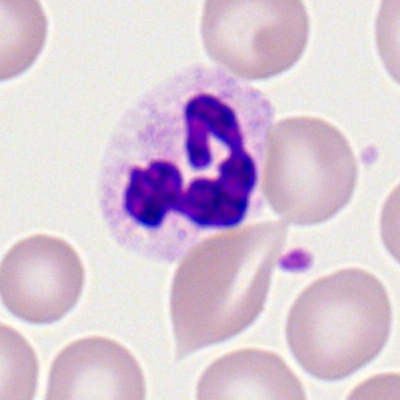Cell type — polymorphonuclear neutrophil.